CellaVision DM96 digital cell image. Peripheral blood smear: 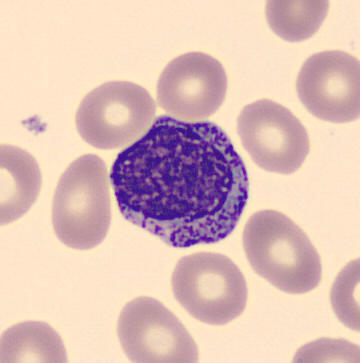

{"cell_type": "myelocyte", "lineage": "myeloid"}